Bone marrow smear · brightfield microscopy, 40× oil immersion
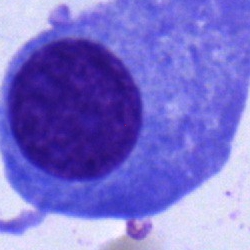

Cell: plasmacyte.